400×400 px · peripheral blood film.
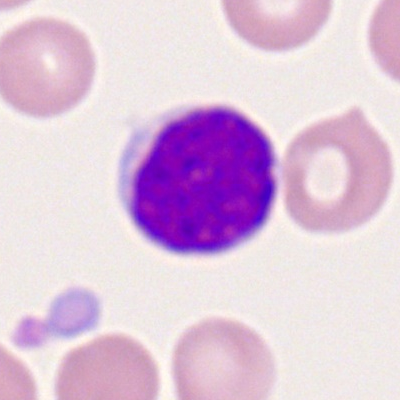 A typical lymphocyte.